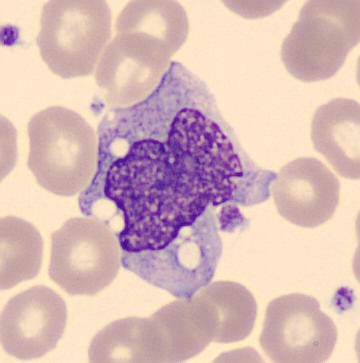
The cell shown is a monocyte.

Acquisition: Peripheral blood film.